250 by 250 pixels. Bone marrow aspirate smear — 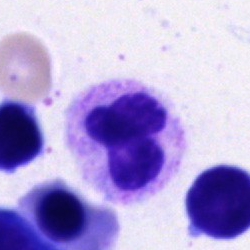{"cell_type": "segmented neutrophil"}